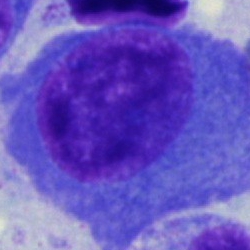 Q: What is the morphological classification of this cell?
A: A plasma cell.